Bone marrow smear.
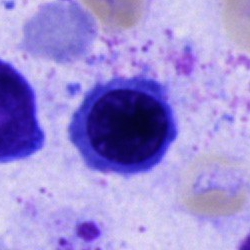
Morphology consistent with a nucleated red cell.